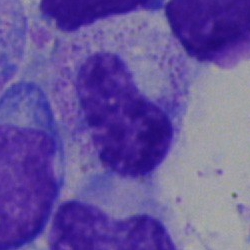 Morphological class — band neutrophil.